Bone marrow aspirate smear. Single-cell crop. 250×250 px:
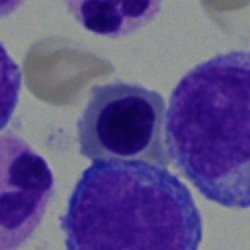
Morphology consistent with a nucleated red blood cell.